Pappenheim-stained. Bone marrow aspirate smear. 250×250 px: 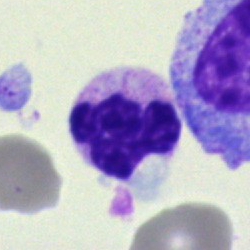Showing a segmented neutrophil.